Brightfield, 40× oil-immersion objective. Bone marrow smear.
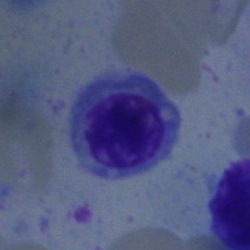Cell at the center identified as an erythroblast.